Bone marrow aspirate smear. Single-cell crop:
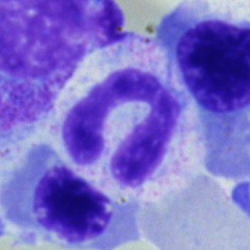
This is a neutrophil (band).